250×250. Bone marrow aspirate smear.
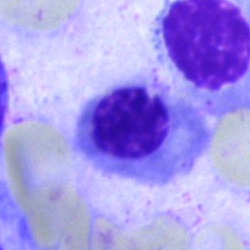{"cell_type": "nucleated red blood cell"}